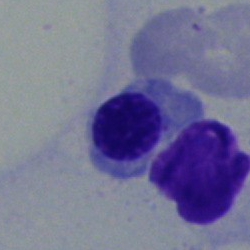Single-cell crop from a bone marrow smear: erythroblast.